Peripheral blood smear.
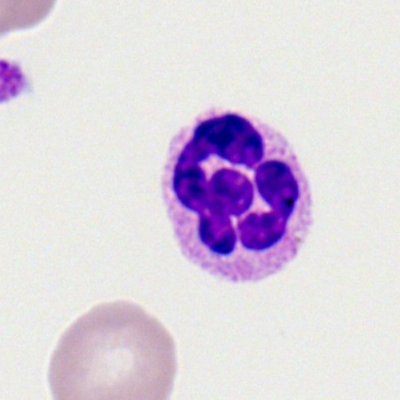 The cell type is neutrophil (segmented).